Bone marrow aspirate smear — 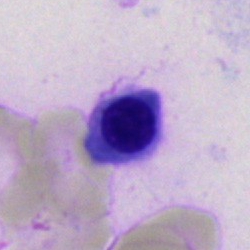

Classification — erythroblast.